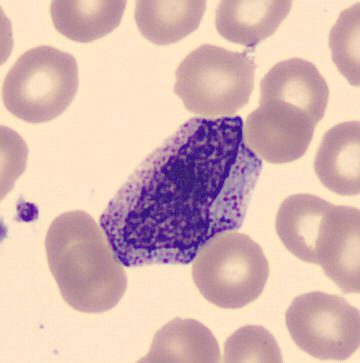
Classification — myelocyte.
Preparation: Peripheral blood film.